Peripheral blood film:
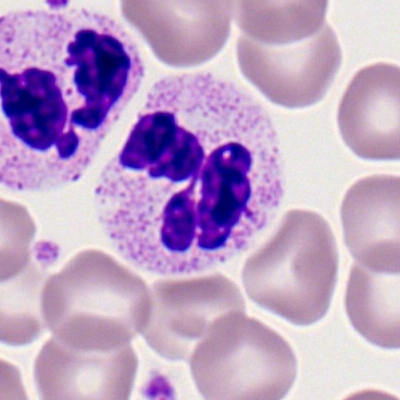Specimen: peripheral blood smear.
Cell type: polymorphonuclear neutrophil.
Lineage: myeloid.